Cell of interest centered in the field · peripheral blood smear · Romanowsky-type stain
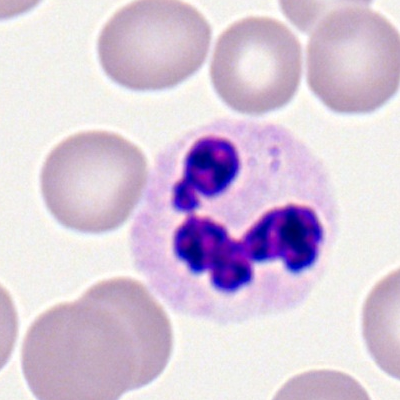
Segmented neutrophil.